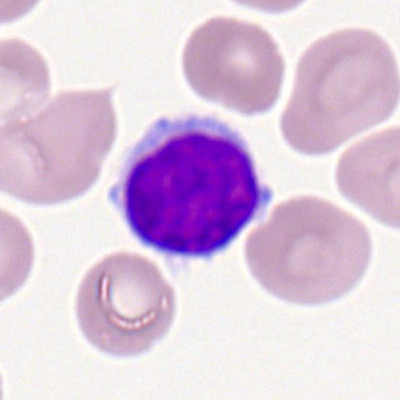 Specimen: peripheral blood smear.
Morphological class: typical lymphocyte.